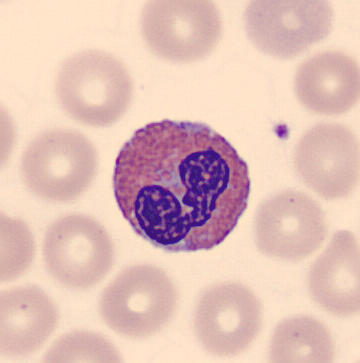

Acquisition: Peripheral blood film · 360 by 363 pixels.
Cell type: eosinophil.